Bone marrow smear. MGG-stained: 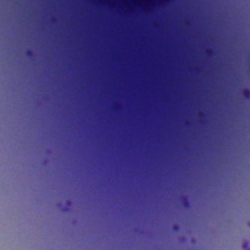

Cell — artifact.